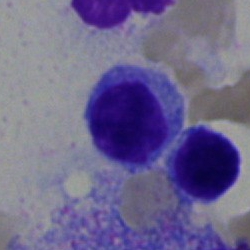

Specimen: bone marrow aspirate smear.
Classification: erythroblast.